Bone marrow smear; 40× oil immersion:
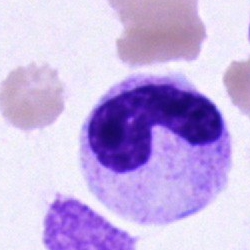
Q: What is the morphological classification of this cell?
A: Stab cell.